Bone marrow aspirate smear: 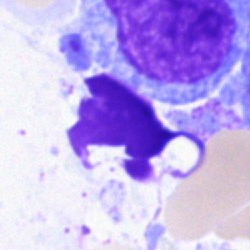
The cell shown is an artifact.